Image size 250×250; bone marrow aspirate smear.
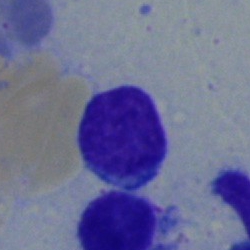Lymphocyte.